Bone marrow smear; May-Grünwald-Giemsa stain — 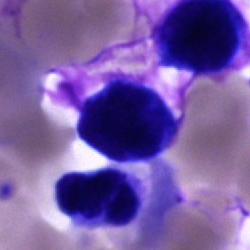
The morphological class is unidentifiable cell.